Bone marrow aspirate smear: 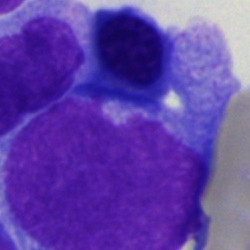Specimen: bone marrow smear.
Cell: blast cell.